Cropped around one cell. Bone marrow smear
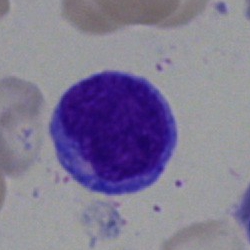

This is a lymphocyte.